Bone marrow aspirate smear; image size 250×250
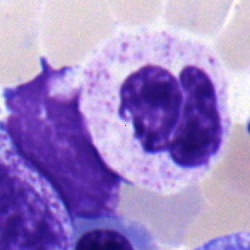
Segmented neutrophil.